Field centered on one cell. Bone marrow smear.
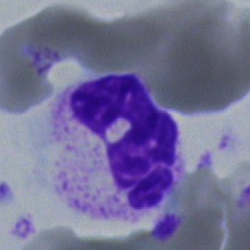A neutrophil (segmented).